250×250 px. Bone marrow smear: 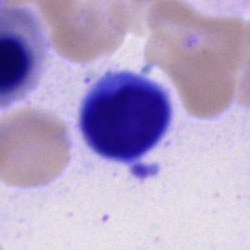

Specimen: bone marrow smear.
Cell type: lymphocyte.